250 by 250 pixels · Pappenheim-stained · bone marrow smear:
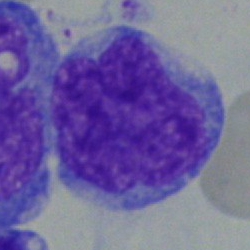
Cell at the center identified as a blast.